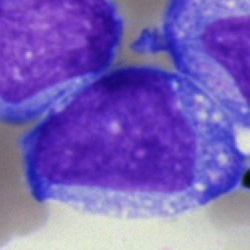 This is a blast.